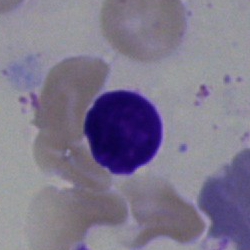

Morphology — lymphocyte.